Bone marrow aspirate smear; 250×250 px
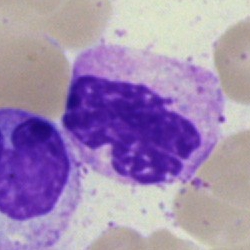
Classification: polymorphonuclear neutrophil.